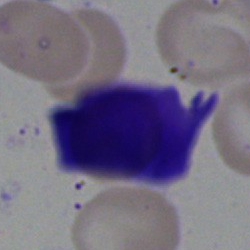
Cell type = artefact.